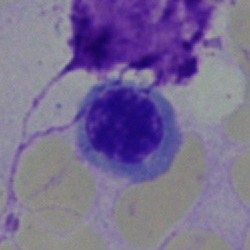

Morphology — erythroblast.